40× objective, oil immersion; bone marrow aspirate smear; MGG-stained:
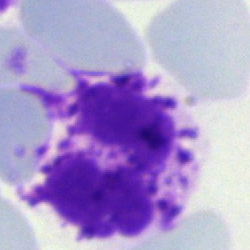
Q: What is shown here?
A: Artefact.